Bone marrow aspirate smear; 250 by 250 pixels:
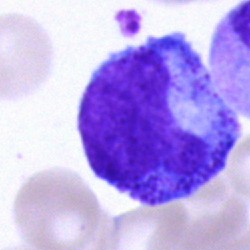 Showing a progranulocyte.